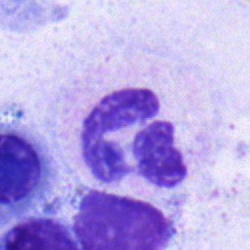 Cell type = segmented neutrophil.